Bone marrow smear:
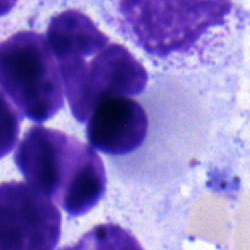
Impression → nucleated red cell.